Bone marrow smear. 250 by 250 pixels.
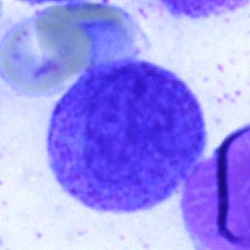Specimen: bone marrow aspirate smear.
Morphological class: band neutrophil.
Lineage: myeloid.